Bone marrow smear. Brightfield microscopy, 40× oil immersion
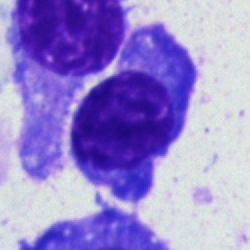 Cell — plasma cell.